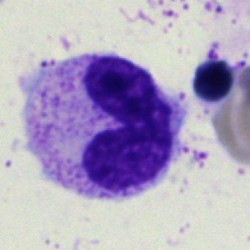 Cell type = neutrophil (band).